Bone marrow smear: 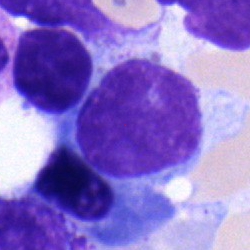
{"cell_type": "lymphocyte", "lineage": "lymphoid"}